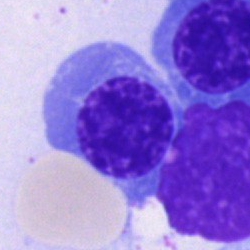
Morphology → nucleated red cell.